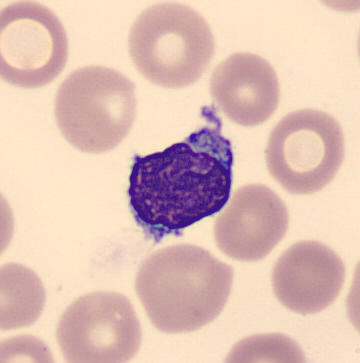 Preparation: 360×363; cropped around one cell.

Specimen: peripheral blood smear.
Cell type: lymphocyte.
Lineage: lymphoid.